Bone marrow smear.
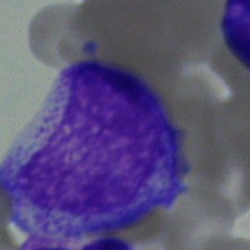
The cell shown is a progranulocyte.